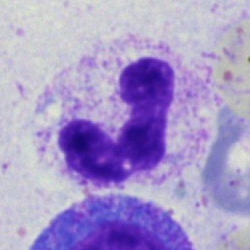 Q: Which cell type is shown here?
A: A neutrophil (segmented).